Bone marrow aspirate smear: 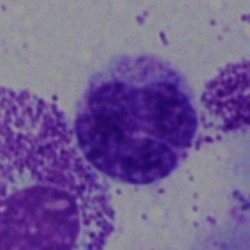

Morphological class: neutrophil (segmented).